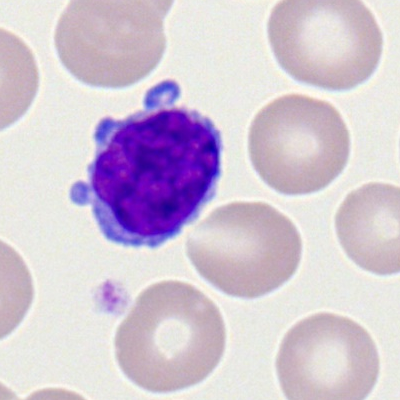
Cell: lymphocyte.